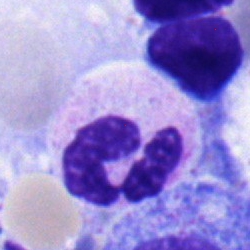Cell type = myelocyte.